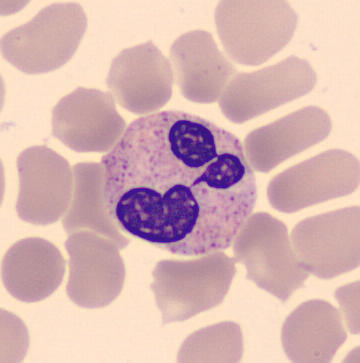 Specimen: peripheral blood film.
Cell type: neutrophil (segmented).
Lineage: myeloid.